Bone marrow smear. May-Grünwald-Giemsa/Pappenheim stain: 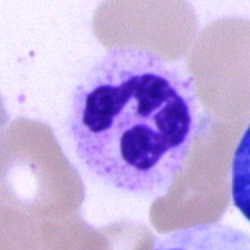
Morphology consistent with a polymorphonuclear neutrophil.